250 by 250 pixels · bone marrow smear: 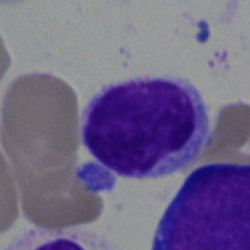
Q: What is the morphological classification of this cell?
A: A lymphocyte.